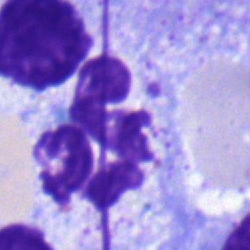
Specimen: bone marrow aspirate smear.
Morphological class: polymorphonuclear neutrophil.
Lineage: myeloid.